Bone marrow aspirate smear
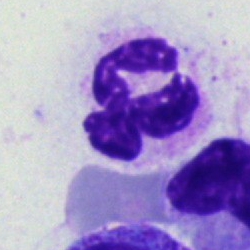

Q: What type of cell is this?
A: A neutrophil (segmented).